Cropped around one cell; peripheral blood smear — 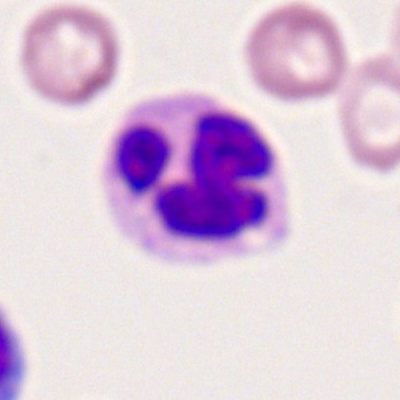

Specimen: peripheral blood film.
Morphological class: segmented neutrophil.
Lineage: myeloid.